Bone marrow aspirate smear.
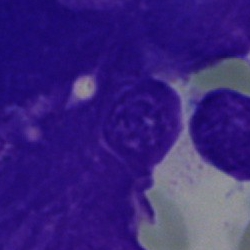 Cell: artefact.